250 by 250 pixels; bone marrow aspirate smear: 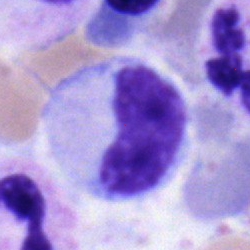

A metamyelocyte.